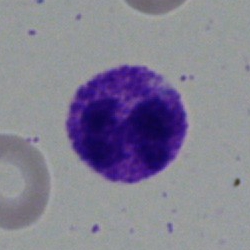
Bone marrow aspirate smear, cell at the center — polymorphonuclear neutrophil.